Bone marrow aspirate smear.
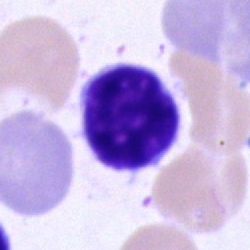
Morphology consistent with a lymphocyte.